Bone marrow smear · 250 by 250 pixels.
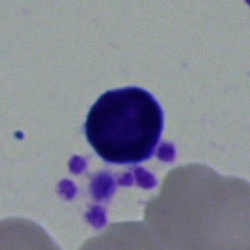

The cell is lymphocyte.